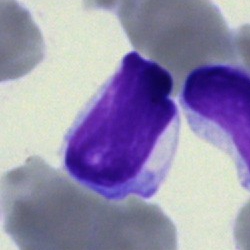

Impression → lymphocyte.